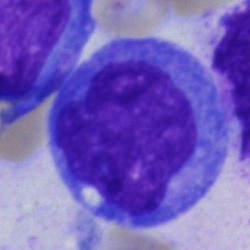
Specimen: bone marrow aspirate smear.
Classification: blast.